Bone marrow aspirate smear — 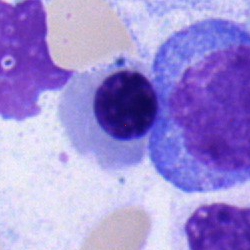

Cell at the center identified as an erythroblast.